Cell of interest centered in the field; peripheral blood film: 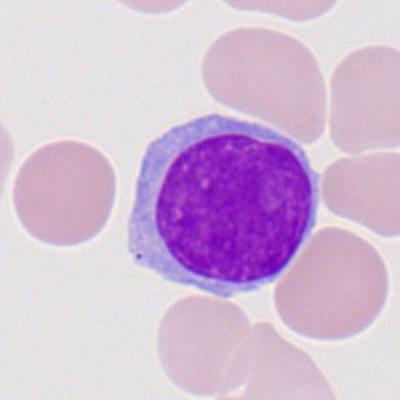 Q: What cell is this?
A: It is a lymphocyte.